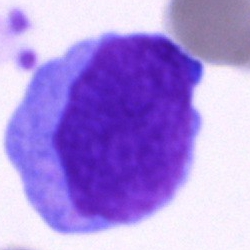
Q: What cell is this?
A: A blast cell.